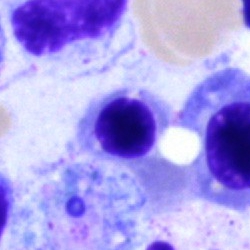

Morphological class = erythroblast.